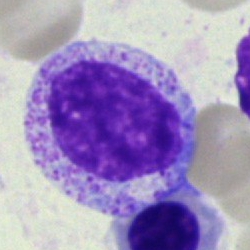{"cell_type": "myelocyte", "lineage": "myeloid"}